Bone marrow smear: 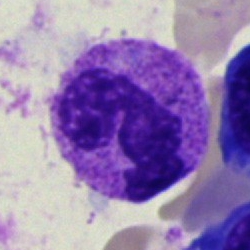

Classification = segmented neutrophil.